Brightfield, 40× oil-immersion objective; Pappenheim-stained; bone marrow aspirate smear
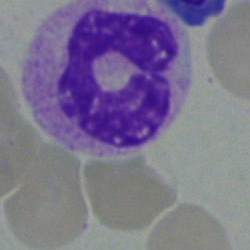
Q: Identify the cell.
A: Metamyelocyte.